250×250. Bone marrow smear — 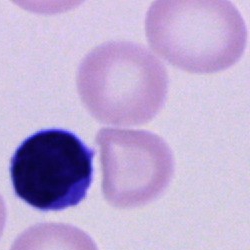

Unidentifiable cell.